Bone marrow smear
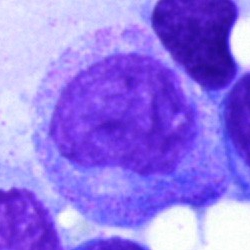
Morphology → myelocyte.